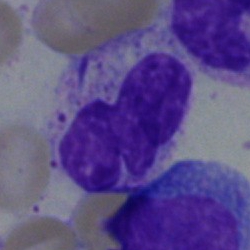
Cell type: polymorphonuclear neutrophil.